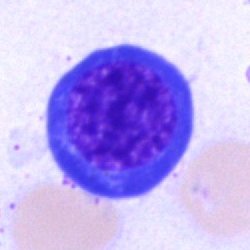
Impression — nucleated red blood cell.